Bone marrow smear
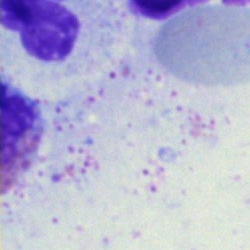 This is an artefact.